Bone marrow aspirate smear.
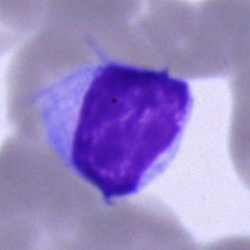

Cell at the center identified as a lymphocyte.